Bone marrow aspirate smear. Cell of interest centered in the field:
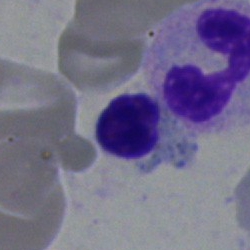

Morphological class — erythroblast.